May-Grünwald-Giemsa/Pappenheim stain; 250×250 px; bone marrow aspirate smear:
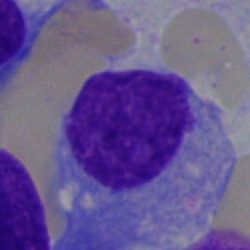 Classification: plasma cell.